Bone marrow aspirate smear: 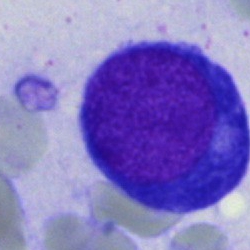
Impression — pronormoblast.